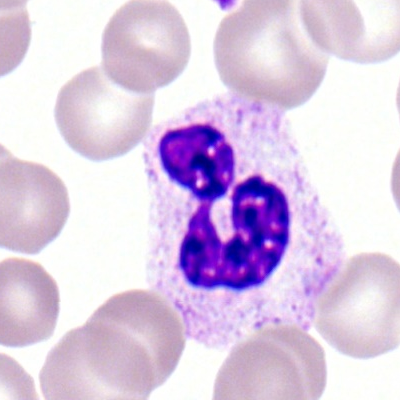
Specimen: peripheral blood smear.
Classification: polymorphonuclear neutrophil.
Lineage: myeloid.